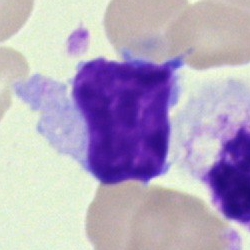

Cell at the center identified as a lymphocyte.